Bone marrow smear:
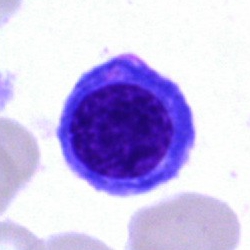
Specimen: bone marrow aspirate smear.
Classification: nucleated red cell.